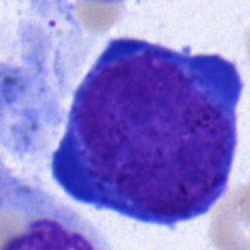Q: What cell is this?
A: It is a pronormoblast.